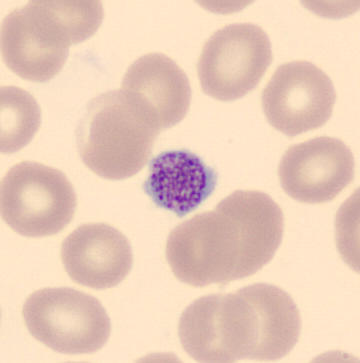 Q: What is shown here?
A: It is a thrombocyte.